Bone marrow smear
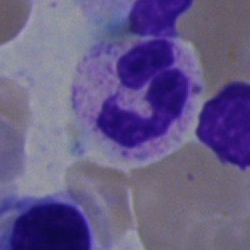
Showing a neutrophil (segmented).